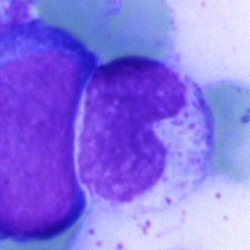

Q: What is the morphological classification of this cell?
A: This is a metamyelocyte.